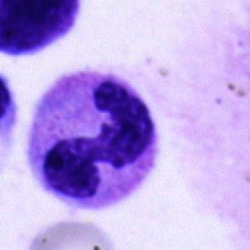
Cell type = neutrophil (segmented).